Bone marrow smear — 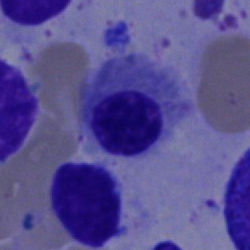Morphological class: band-form neutrophil.